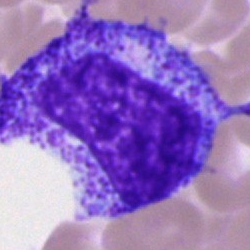
This is a band-form neutrophil.